Bone marrow aspirate smear — 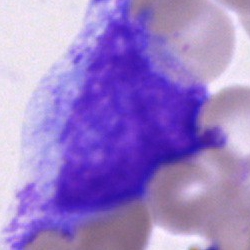

The cell shown is a progranulocyte.